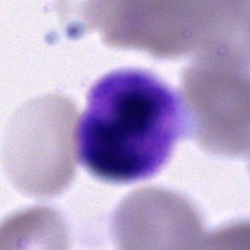 Cell type: segmented neutrophil.